Bone marrow smear:
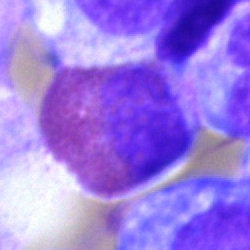
Classification: eosinophilic granulocyte.